Peripheral blood smear
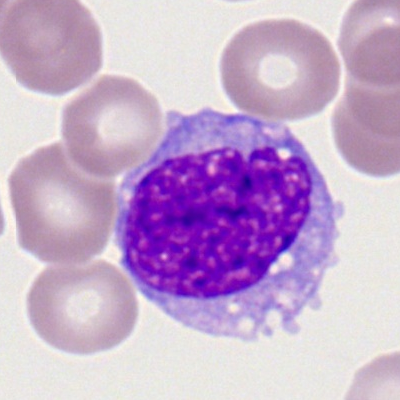A monocyte.